Bone marrow aspirate smear
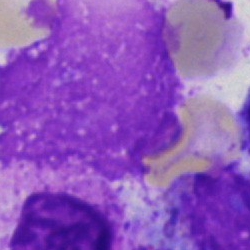Cell type — artifact.